Bone marrow smear — 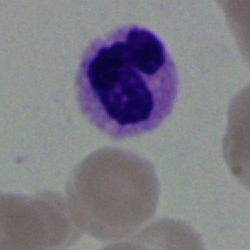Q: Identify the cell.
A: A neutrophil (segmented).